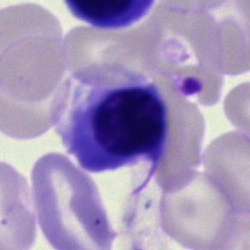Q: What cell is this?
A: An erythroblast.